Bone marrow smear
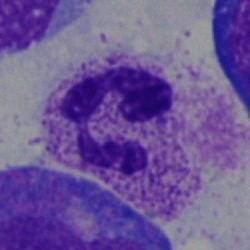 Classification = polymorphonuclear neutrophil.